Bone marrow smear: 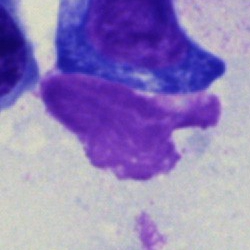 The cell shown is an artifact.